250 by 250 pixels; bone marrow aspirate smear; field centered on one cell — 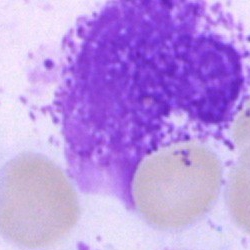Cell at the center identified as an artefact.